Bone marrow aspirate smear: 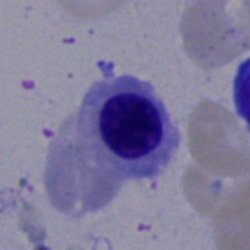

Q: What cell is this?
A: This is a normoblast.